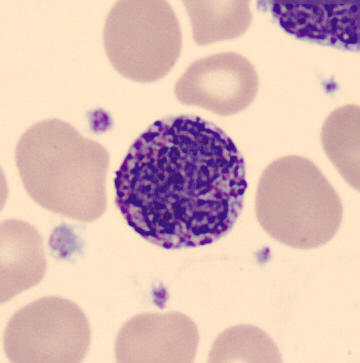The cell shown is a basophil.